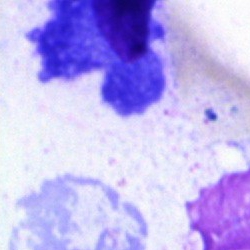
Q: What is shown here?
A: An artefact.